Bone marrow aspirate smear:
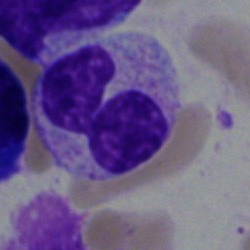 Cell — segmented neutrophil.